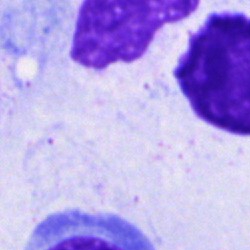Impression — artifact.